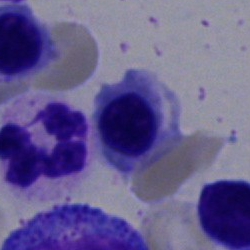

The cell shown is a normoblast.